Bone marrow smear · brightfield, 40× oil-immersion objective — 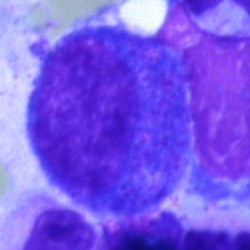
Cell type = progranulocyte.